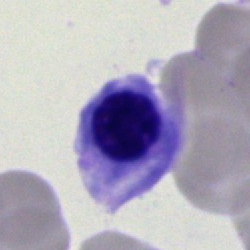Single-cell crop from a bone marrow smear: erythroblast.